Bone marrow aspirate smear; Pappenheim-stained.
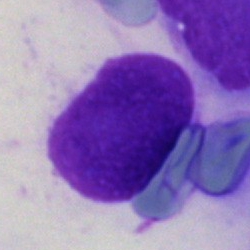

Classification: blast.